Bone marrow smear — 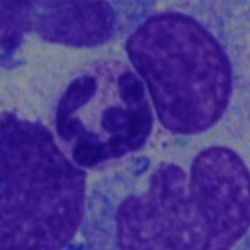

A neutrophil (segmented).